Bone marrow aspirate smear:
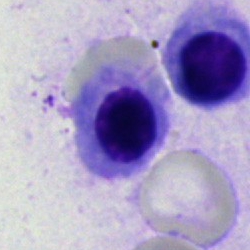Specimen: bone marrow aspirate smear.
Cell: normoblast.
Lineage: erythroid.